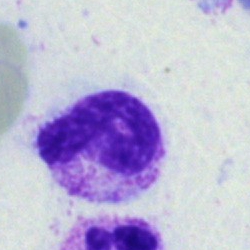

Impression → polymorphonuclear neutrophil.